250×250; bone marrow aspirate smear.
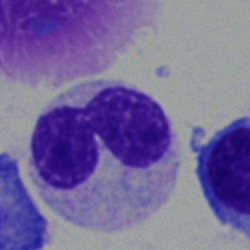Cell at the center identified as a polymorphonuclear neutrophil.